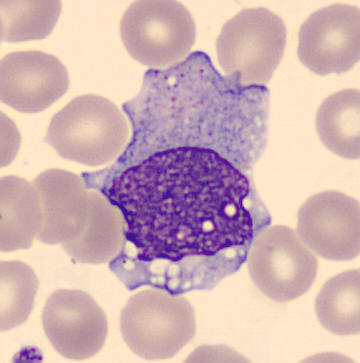 Specimen: peripheral blood smear.
Cell: monocyte.
Lineage: myeloid.